Bone marrow aspirate smear
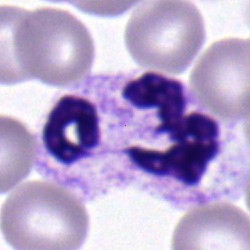
Classification = neutrophil (segmented).